Bone marrow smear. May-Grünwald-Giemsa/Pappenheim stain.
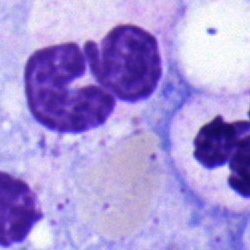
Polymorphonuclear neutrophil.